Single-cell crop. Bone marrow smear. May-Grünwald-Giemsa stain — 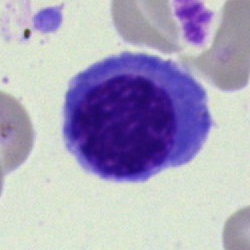Specimen: bone marrow aspirate smear.
Cell: nucleated red blood cell.
Lineage: erythroid.